Bone marrow aspirate smear: 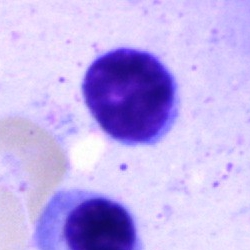A lymphocyte.